Bone marrow aspirate smear. Brightfield, 40× oil-immersion objective. Single-cell crop
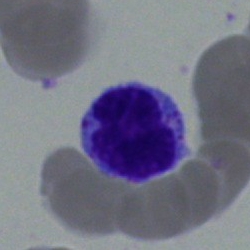
Q: What is shown here?
A: It is a lymphocyte.